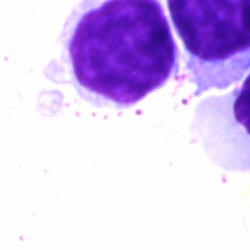Single-cell crop from a bone marrow smear: lymphocyte.